Pappenheim-stained · field centered on one cell · bone marrow aspirate smear.
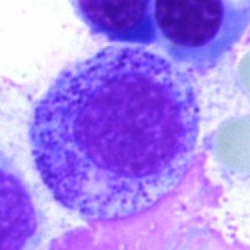
Classification — myelocyte.